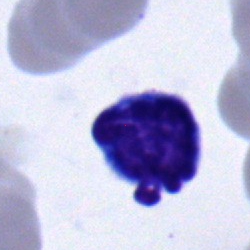

Cell = lymphocyte.